Bone marrow smear. Brightfield microscopy, 40× oil immersion. May-Grünwald-Giemsa/Pappenheim stain: 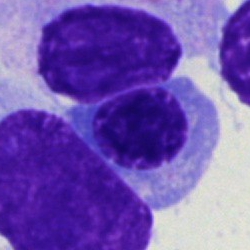 This is a normoblast.